Bone marrow aspirate smear:
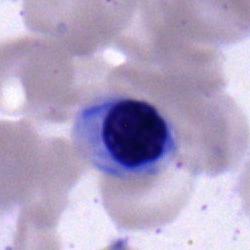Q: Which cell type is shown here?
A: It is an erythroblast.